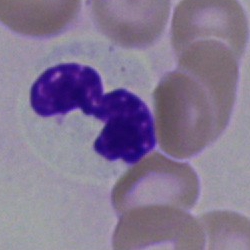 Impression — polymorphonuclear neutrophil.